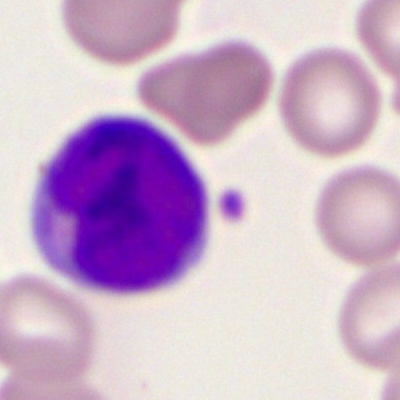
A myeloid blast on a peripheral blood smear.